Peripheral blood smear
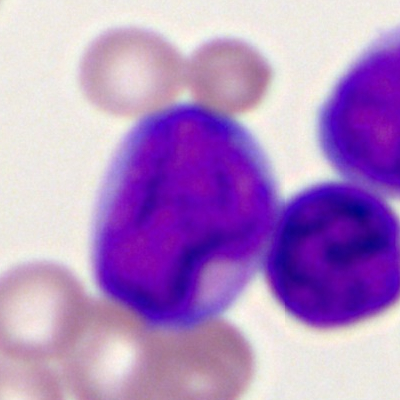 Q: What type of cell is this?
A: Myeloid blast.